Bone marrow aspirate smear: 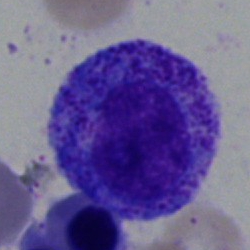
Showing a myelocyte.